Brightfield, 40× oil-immersion objective · 250×250 px · bone marrow aspirate smear — 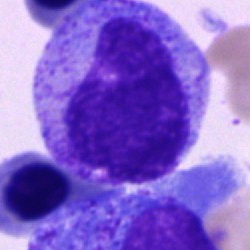

The cell shown is a progranulocyte.